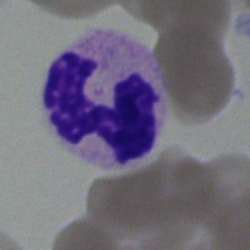Specimen: bone marrow aspirate smear.
Cell: neutrophil (segmented).